Bone marrow smear
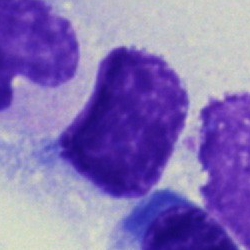Cell type = artefact.